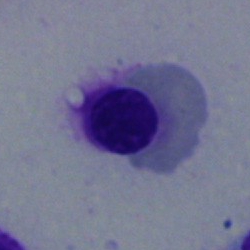

A nucleated red cell.